250 by 250 pixels. Bone marrow aspirate smear:
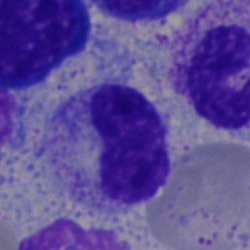

Morphology consistent with a metamyelocyte.